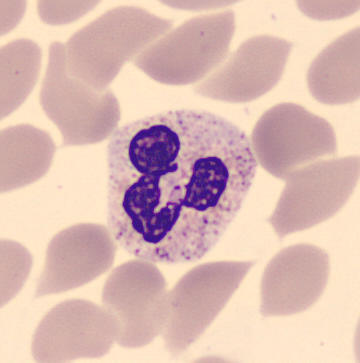

Q: Identify the cell.
A: Polymorphonuclear neutrophil. Image: Peripheral blood smear.